Peripheral blood smear; 400×400 — 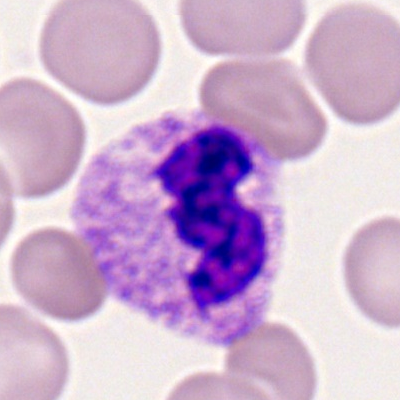 Specimen: peripheral blood film.
Cell type: polymorphonuclear neutrophil.